May-Grünwald-Giemsa/Pappenheim stain. Bone marrow aspirate smear:
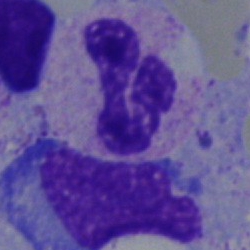

Morphology consistent with a segmented neutrophil.